Peripheral blood film: 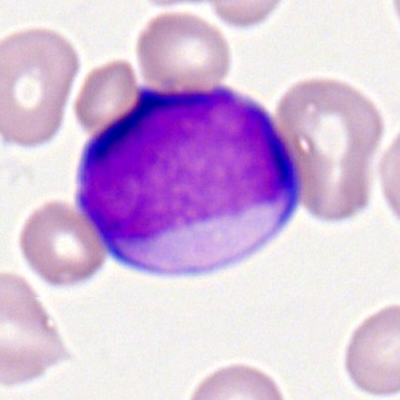
Classification = myeloblast.